Bone marrow aspirate smear; field centered on one cell — 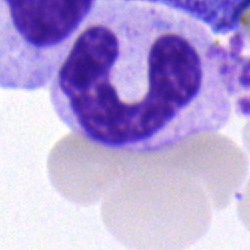
Q: What is shown here?
A: A band-form neutrophil.